Bone marrow smear: 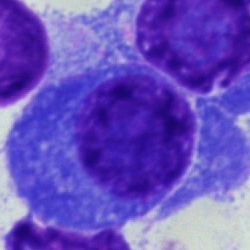

Impression → plasmacyte.